Cell of interest centered in the field; bone marrow smear:
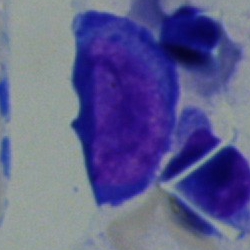 Q: What type of cell is this?
A: A proerythroblast.